Bone marrow smear:
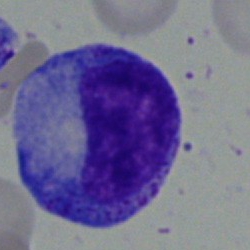
{"cell_type": "promyelocyte"}